Cell of interest centered in the field; May-Grünwald-Giemsa/Pappenheim stain; bone marrow aspirate smear
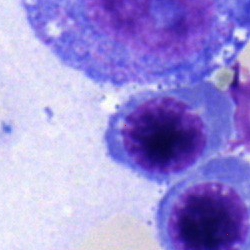Cell type = nucleated red blood cell.